Bone marrow smear:
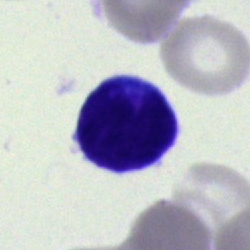 Q: Which cell type is shown here?
A: This is a blast.